Bone marrow smear
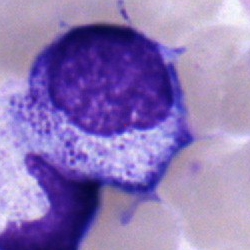
Impression — myelocyte.